Bone marrow smear: 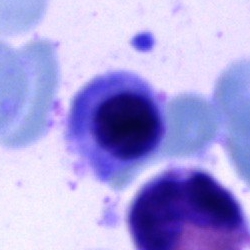 Cell type: nucleated red cell.